Bone marrow aspirate smear · field centered on one cell — 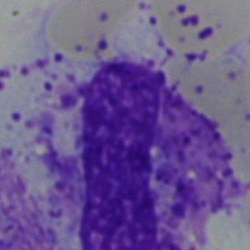

The classification is cell not matching the other categories.